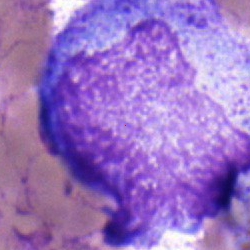Classification: promyelocyte.